Bone marrow aspirate smear.
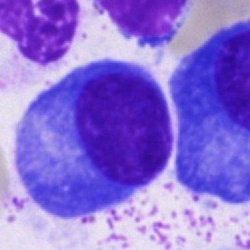
The classification is plasma cell.